Bone marrow aspirate smear — 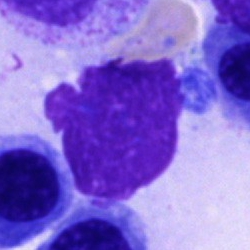 {"cell_type": "artefact"}